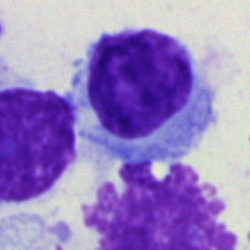

Q: Which cell type is shown here?
A: Lymphocyte.